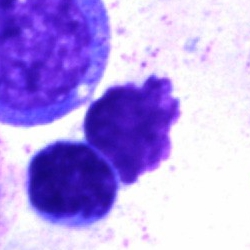 A lymphocyte.